Bone marrow smear.
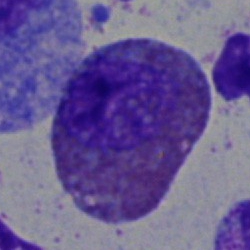

Cell type = eosinophilic granulocyte.